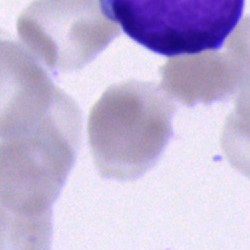 The classification is blast.